40× oil immersion. 250×250. Bone marrow aspirate smear — 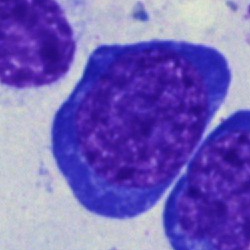
This is an erythroblast.